250×250; bone marrow smear:
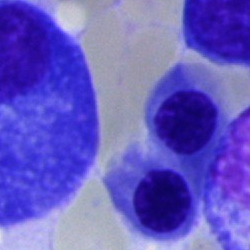

Nucleated red blood cell.